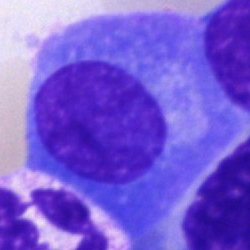
Cell — plasmacyte.